Bone marrow aspirate smear — 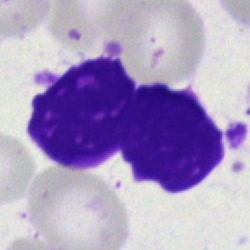Q: What is shown here?
A: Artefact.